Bone marrow aspirate smear: 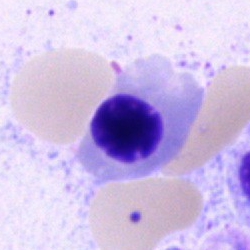The classification is erythroblast.